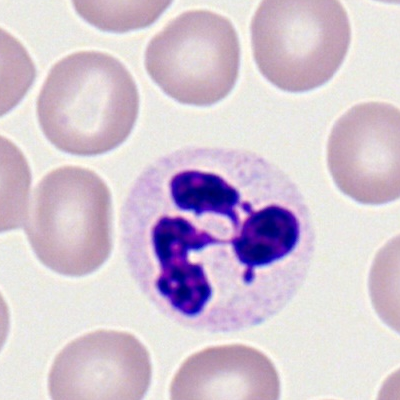Cell at the center identified as a segmented neutrophil.